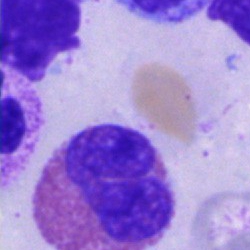

Q: What type of cell is this?
A: It is an eosinophil.